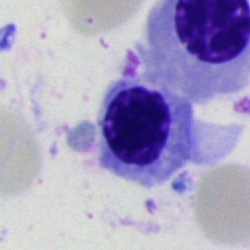
Q: What cell is this?
A: Nucleated red cell.